May-Grünwald-Giemsa stain · bone marrow aspirate smear · 40× oil immersion.
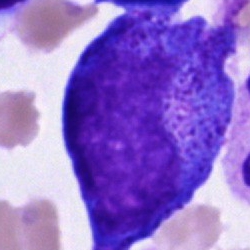
A progranulocyte.